Bone marrow aspirate smear.
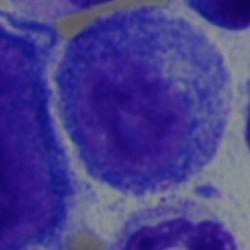

Cell at the center identified as a progranulocyte.